Image size 250×250. Bone marrow smear: 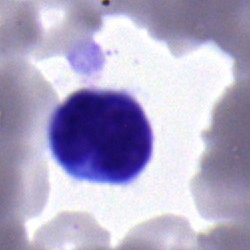
Q: What cell is this?
A: It is a lymphocyte.